Bone marrow aspirate smear; single-cell crop — 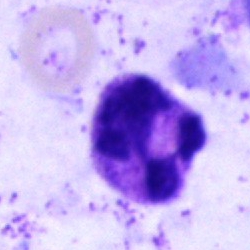

Q: Which cell type is shown here?
A: It is a segmented neutrophil.